Bone marrow smear.
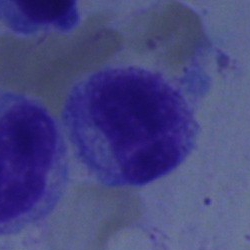
The cell shown is a myelocyte.